Bone marrow smear; Pappenheim-stained.
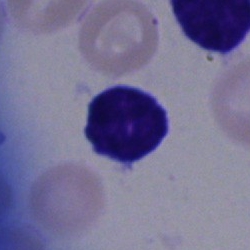
Showing a lymphocyte.